Bone marrow aspirate smear. 40× oil immersion:
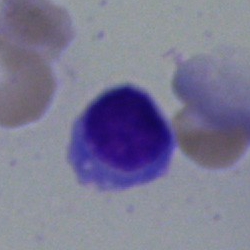
Q: Which cell type is shown here?
A: A lymphocyte.